Brightfield, 40× oil-immersion objective; May-Grünwald-Giemsa stain; bone marrow smear — 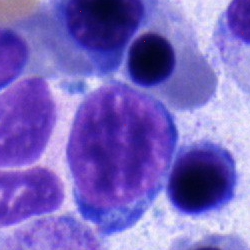
Cell: pronormoblast.